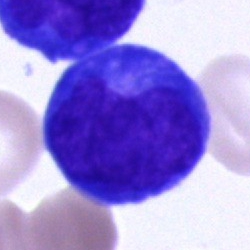Q: Identify the cell.
A: It is a blast.